Bone marrow aspirate smear
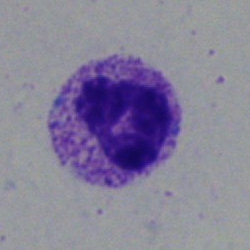Q: What is shown here?
A: This is a neutrophil (segmented).